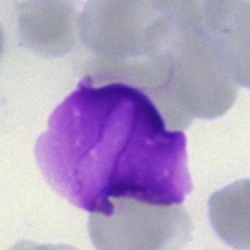
Q: What is shown here?
A: An artifact.